Brightfield microscopy, 40× oil immersion. Bone marrow aspirate smear.
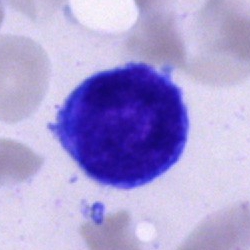Specimen: bone marrow aspirate smear.
Cell type: unidentifiable cell.